MGG-stained; brightfield, 40× oil-immersion objective; bone marrow aspirate smear:
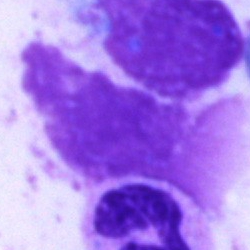
Artifact.